Bone marrow aspirate smear — 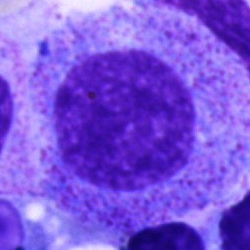
{"cell_type": "promyelocyte", "lineage": "myeloid"}